Bone marrow aspirate smear
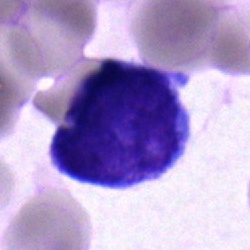
Impression — blast.